Image size 250×250 · bone marrow aspirate smear
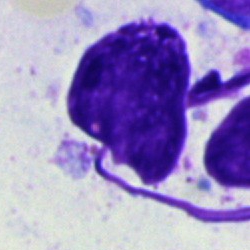The classification is artefact.